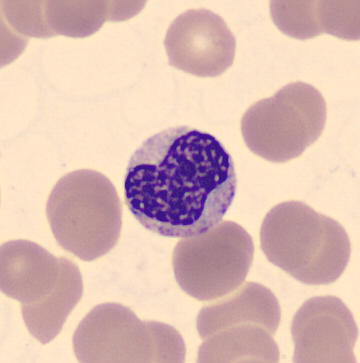 Q: Which cell type is shown here?
A: A metamyelocyte.